Bone marrow smear
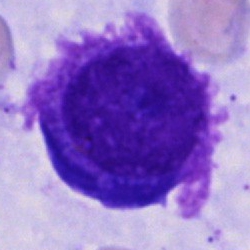
A plasma cell.